Bone marrow smear
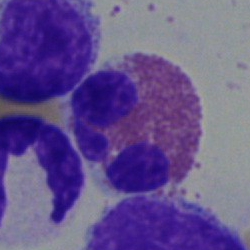 {"cell_type": "eosinophilic granulocyte"}